Image size 250×250; 40× objective, oil immersion; bone marrow aspirate smear — 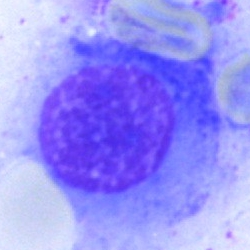 Q: What cell is this?
A: Plasma cell.